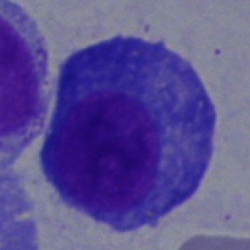
Classification = plasmacyte.